Bone marrow smear.
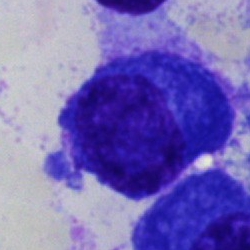 Plasmacyte.